Field centered on one cell. Bone marrow aspirate smear. Image size 250×250.
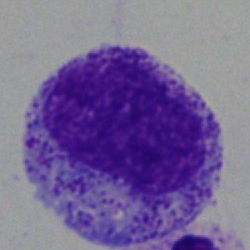 Impression — promyelocyte.